Bone marrow aspirate smear:
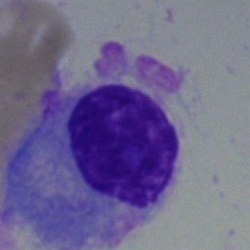

Classification = plasmacyte.